Field centered on one cell; bone marrow smear
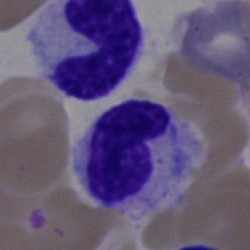The cell shown is a neutrophil (band).